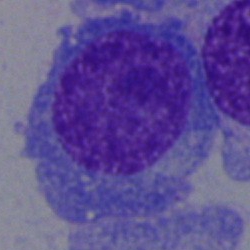{"cell_type": "plasmacyte", "lineage": "lymphoid"}